Bone marrow aspirate smear
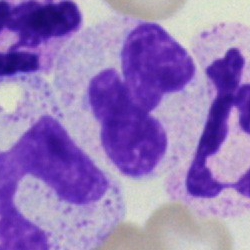 Impression — polymorphonuclear neutrophil.